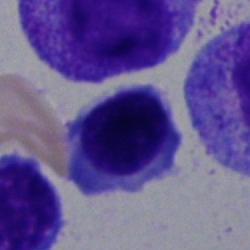 The classification is nucleated red cell.